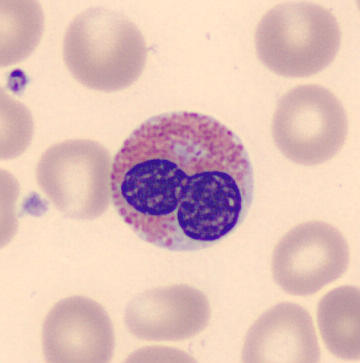 Cell at the center identified as an eosinophilic granulocyte.

Peripheral blood smear.